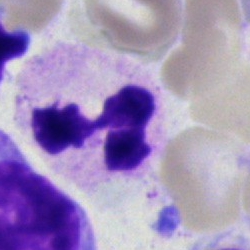
A polymorphonuclear neutrophil on a bone marrow smear.